Bone marrow aspirate smear — 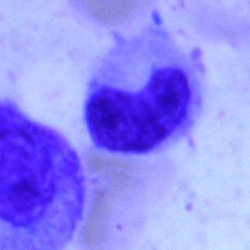 This is a band-form neutrophil.